Brightfield, 40× oil-immersion objective. Cropped around one cell. Bone marrow smear.
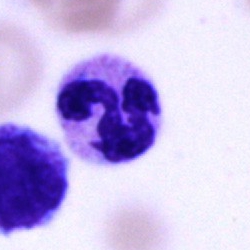 The classification is neutrophil (segmented).